Bone marrow smear; image size 250×250; Pappenheim-stained — 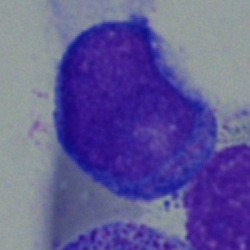
Specimen: bone marrow smear.
Classification: blast.